Bone marrow aspirate smear · May-Grünwald-Giemsa stain:
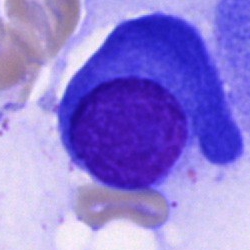

The cell shown is a plasmacyte.